40× objective, oil immersion. Image size 250×250. Bone marrow smear: 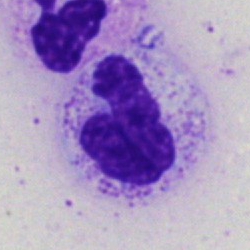 Specimen: bone marrow smear.
Cell: neutrophil (segmented).